Bone marrow smear
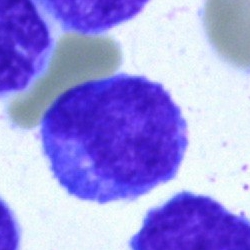 Q: What is shown here?
A: Blast cell.